Bone marrow aspirate smear:
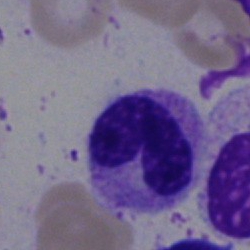 Morphological class: band neutrophil.